Bone marrow smear; May-Grünwald-Giemsa/Pappenheim stain; cropped around one cell:
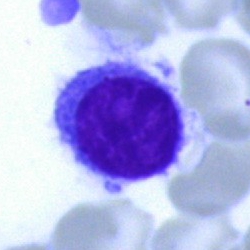Morphology → lymphocyte.